May-Grünwald-Giemsa/Pappenheim stain. Bone marrow smear: 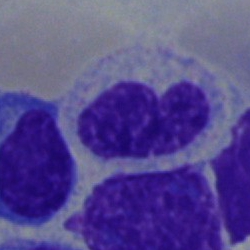

Morphology consistent with a neutrophil (band).